250×250 px. Bone marrow smear. Pappenheim-stained — 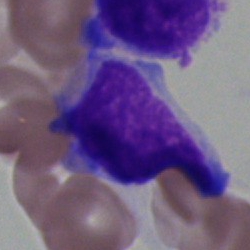
This is a blast cell.